Bone marrow aspirate smear. Field centered on one cell: 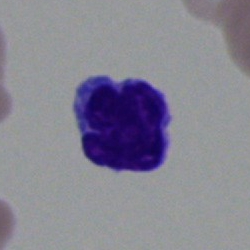
{"cell_type": "lymphocyte", "lineage": "lymphoid"}